Bone marrow smear.
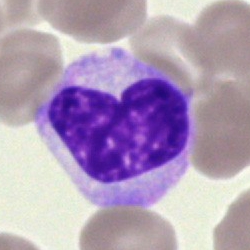
Morphological class: metamyelocyte.